Bone marrow aspirate smear:
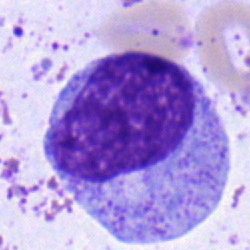 Morphological class — myelocyte.